Bone marrow aspirate smear
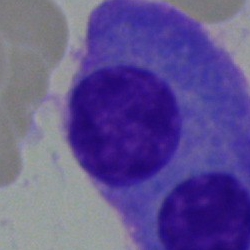

A plasma cell.